Peripheral blood smear:
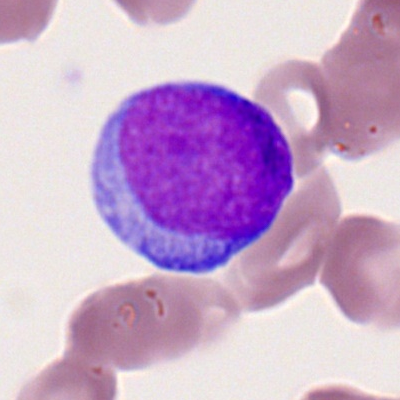

Q: Identify the cell.
A: This is a myeloblast.